Bone marrow aspirate smear; 40× oil immersion: 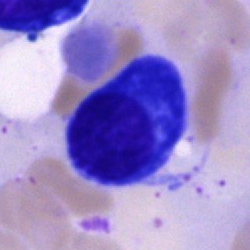 This is a plasma cell.